Peripheral blood film
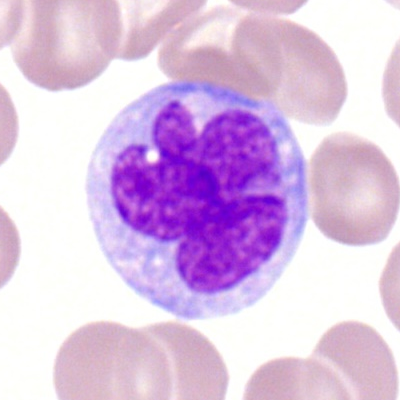 A monocyte.